Bone marrow smear. May-Grünwald-Giemsa stain:
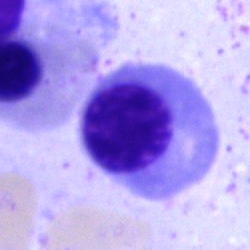
Impression → nucleated red cell.